250×250 px. Bone marrow aspirate smear — 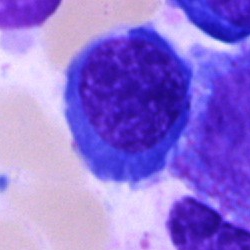Morphology — erythroblast.